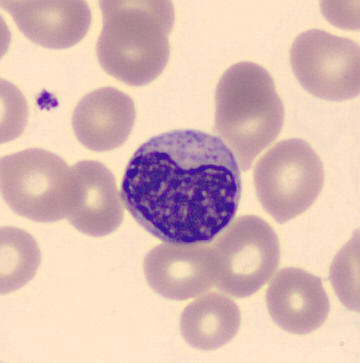

Q: Identify the cell.
A: It is a metamyelocyte.